Bone marrow aspirate smear.
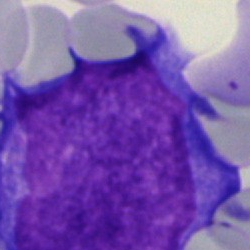Morphology consistent with a blast.